Bone marrow aspirate smear — 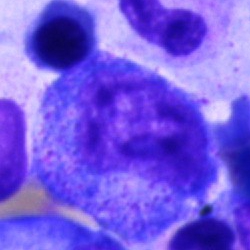Cell at the center identified as a promyelocyte.